Bone marrow smear: 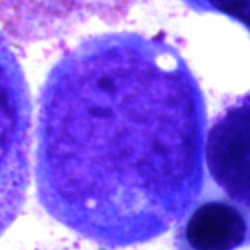 Impression — promyelocyte.